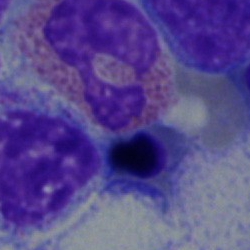 Morphological class = eosinophilic granulocyte.